Bone marrow smear
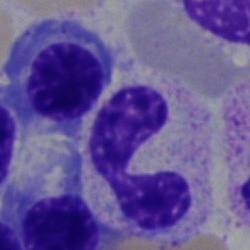Morphology — neutrophil (segmented).